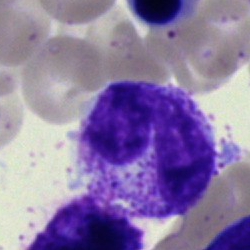Specimen: bone marrow aspirate smear.
Cell type: band neutrophil.
Lineage: myeloid.